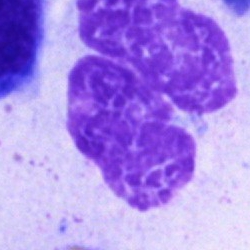An artefact.